250 by 250 pixels; bone marrow aspirate smear — 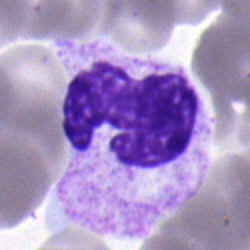Cell at the center identified as a polymorphonuclear neutrophil.